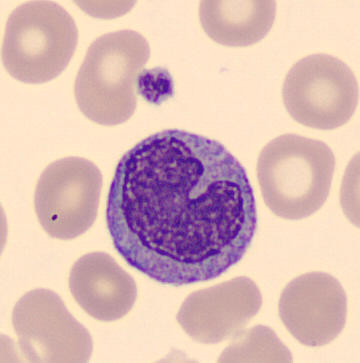 Acquisition: Single-cell crop; peripheral blood film.

Cell type — monocyte.